Image size 400×400. Peripheral blood film. M8 digital microscope (Precipoint), 100× oil immersion: 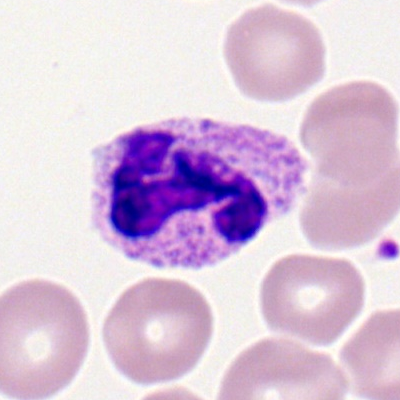 The cell shown is a segmented neutrophil.